Bone marrow smear. Cell of interest centered in the field.
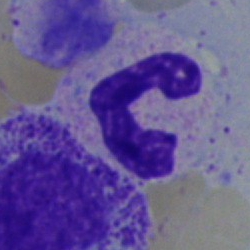
Showing a stab cell.